Bone marrow aspirate smear · 40× oil immersion — 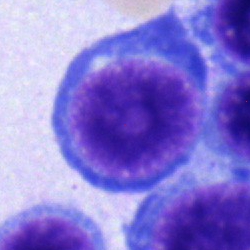
The cell shown is an erythroblast.